Bone marrow aspirate smear — 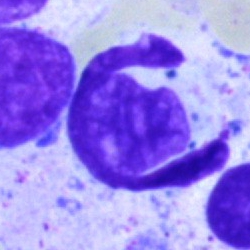

Cell — artefact.